Bone marrow smear; 40× oil immersion; cropped around one cell — 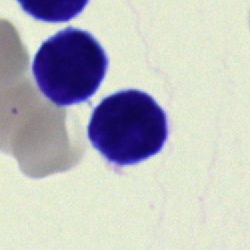 {"cell_type": "lymphocyte", "lineage": "lymphoid"}